Bone marrow smear — 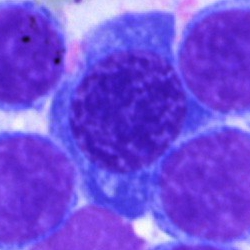

An erythroblast.